Field centered on one cell. May-Grünwald-Giemsa/Pappenheim stain. Bone marrow aspirate smear: 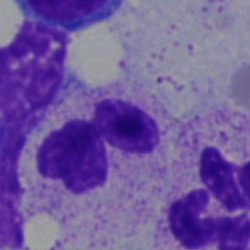{"cell_type": "neutrophil (segmented)", "lineage": "myeloid"}